Bone marrow smear
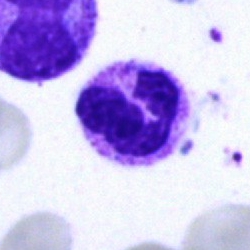 Showing a segmented neutrophil.